Peripheral blood smear
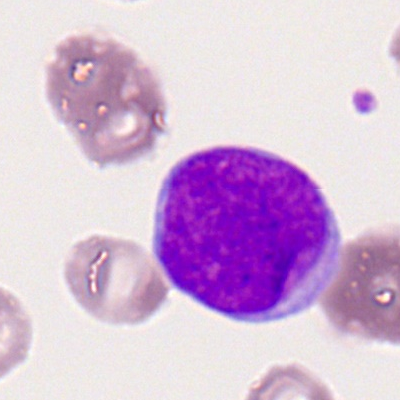

Q: Which cell type is shown here?
A: This is a myeloblast.